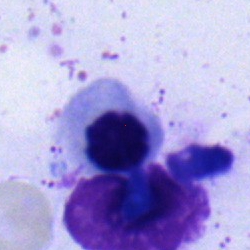
Nucleated red blood cell.